Peripheral blood film · single-cell crop:
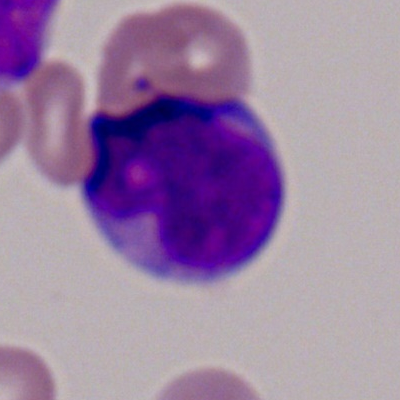 Morphology consistent with a myeloid blast.